MGG-stained · bone marrow aspirate smear: 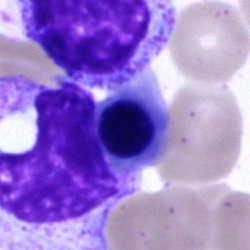
Cell type: normoblast.